Bone marrow smear.
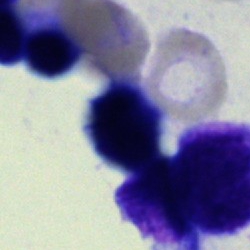Cell type — artefact.